Peripheral blood smear
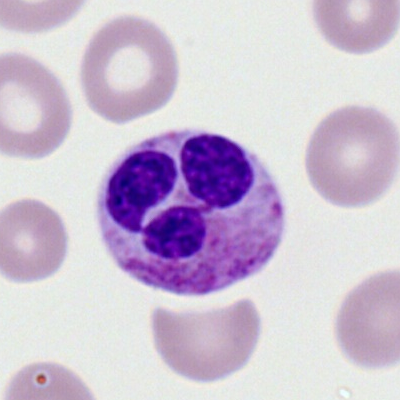Classification: eosinophilic granulocyte.